Bone marrow aspirate smear — 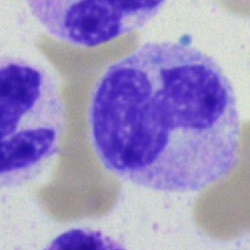
Morphology consistent with a stab cell.